Bone marrow aspirate smear; May-Grünwald-Giemsa/Pappenheim stain
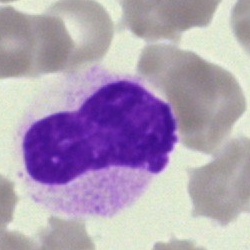
This is an artefact.